Brightfield, 40× oil-immersion objective. Field centered on one cell. Bone marrow smear:
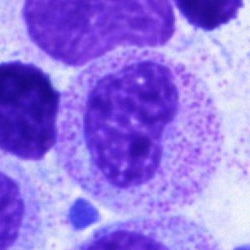 The cell type is neutrophil (band).